Bone marrow aspirate smear; 250 by 250 pixels — 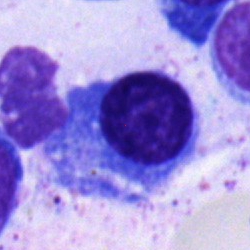The cell shown is a plasmacyte.